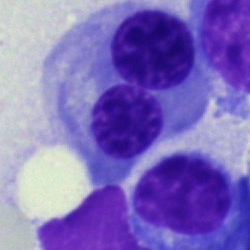
Q: Identify the cell.
A: This is an erythroblast.